Bone marrow aspirate smear: 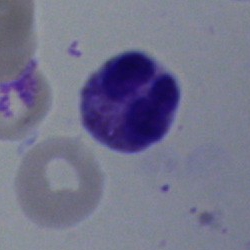

This is a polymorphonuclear neutrophil.